Bone marrow aspirate smear.
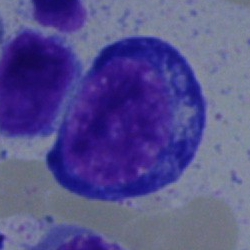

Pronormoblast.